Bone marrow aspirate smear; cell of interest centered in the field.
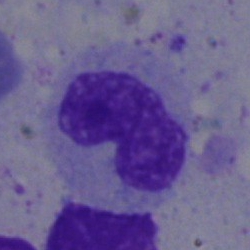Q: What cell is this?
A: Band-form neutrophil.